Bone marrow smear: 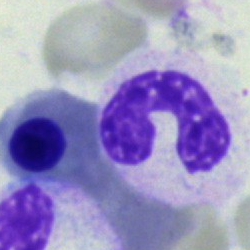
Q: What type of cell is this?
A: It is a segmented neutrophil.